Image size 250×250. Bone marrow smear — 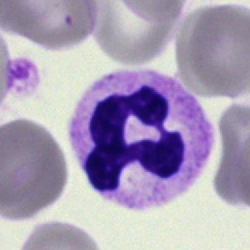

Specimen: bone marrow smear.
Cell: neutrophil (segmented).
Lineage: myeloid.